Field centered on one cell · bone marrow smear.
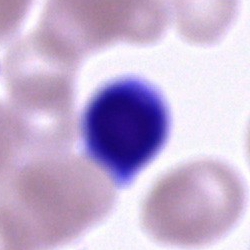 Morphology consistent with an unidentifiable cell.